Peripheral blood film — 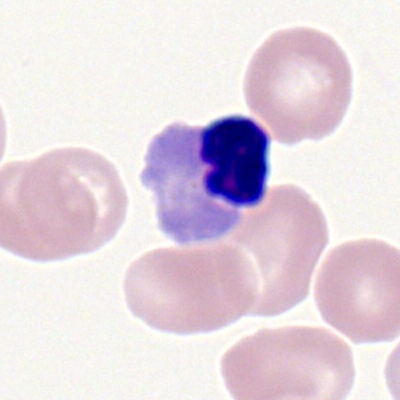

Specimen: peripheral blood film.
Classification: nucleated red cell.